Bone marrow aspirate smear — 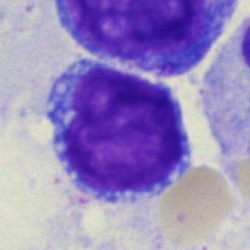The cell shown is a blast.